Bone marrow aspirate smear:
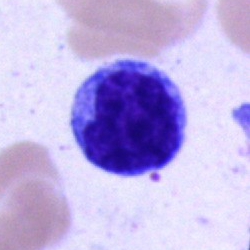

Cell at the center identified as a lymphocyte.